250 by 250 pixels · bone marrow aspirate smear
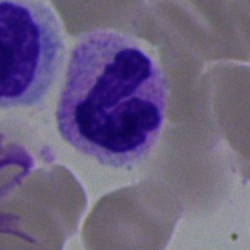 Classification: polymorphonuclear neutrophil.